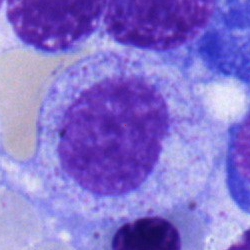

A myelocyte.